Single-cell crop. Bone marrow aspirate smear: 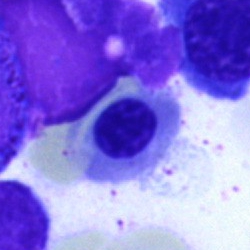 A nucleated red cell.